May-Grünwald-Giemsa stain; bone marrow aspirate smear; 250×250
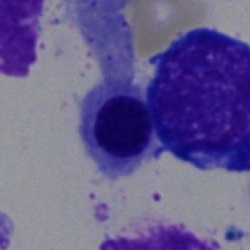

Nucleated red cell.